Bone marrow aspirate smear: 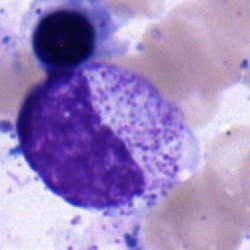Cell — myelocyte.